Cropped around one cell · bone marrow aspirate smear.
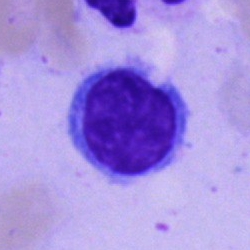 Cell: lymphocyte.